Bone marrow smear: 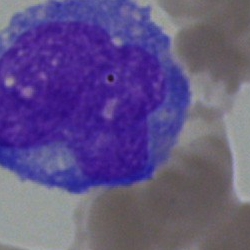
Specimen: bone marrow smear.
Morphological class: blast cell.